Bone marrow aspirate smear
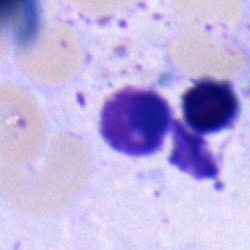
Q: What is the morphological classification of this cell?
A: This is a neutrophil (segmented).